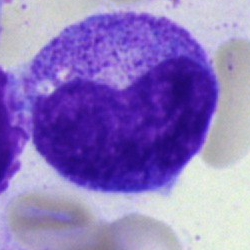 A metamyelocyte.